250×250. May-Grünwald-Giemsa/Pappenheim stain. Bone marrow aspirate smear.
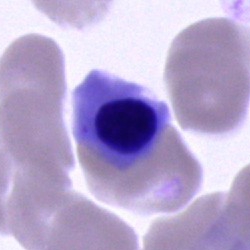

Cell — nucleated red cell.